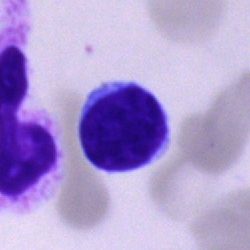
Lymphocyte.